Bone marrow smear: 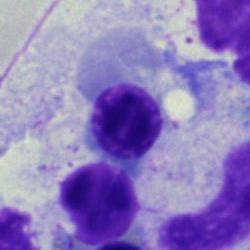 Morphology consistent with a nucleated red blood cell.